250×250. Bone marrow aspirate smear: 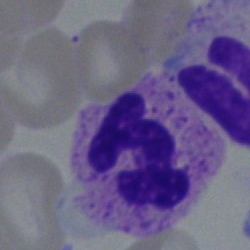 Morphological class: segmented neutrophil.